Bone marrow smear — 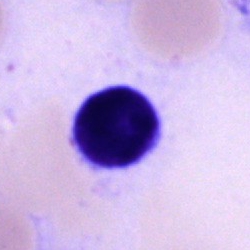

Morphological class: lymphocyte.